400×400; peripheral blood smear: 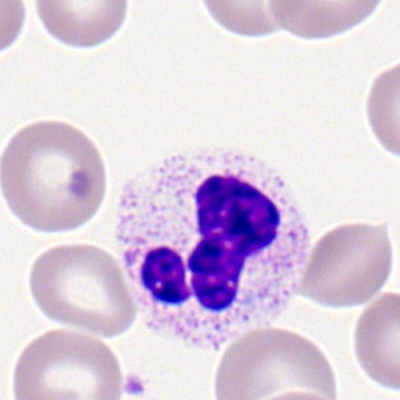
Specimen: peripheral blood film.
Cell: polymorphonuclear neutrophil.